Bone marrow aspirate smear. Cell of interest centered in the field:
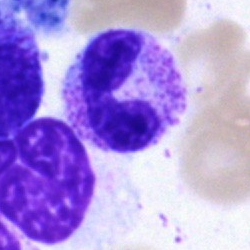Segmented neutrophil.